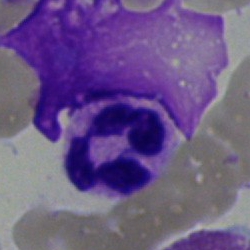
Q: What is shown here?
A: This is a polymorphonuclear neutrophil.